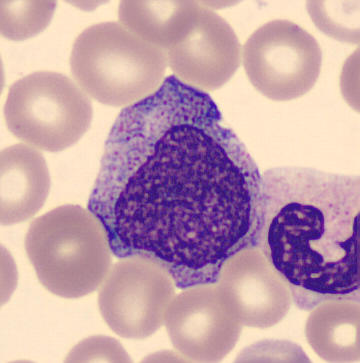

{"cell_type": "progranulocyte", "lineage": "myeloid"}

Preparation: 360×363 · peripheral blood film · MGG stain.